Bone marrow aspirate smear. Brightfield microscopy, 40× oil immersion:
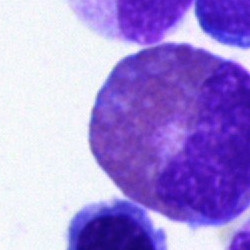
Cell: eosinophilic granulocyte.